Bone marrow aspirate smear.
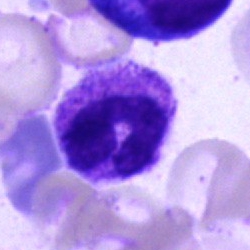

This is a segmented neutrophil.